M8 digital microscope (Precipoint), 100× oil immersion; peripheral blood film
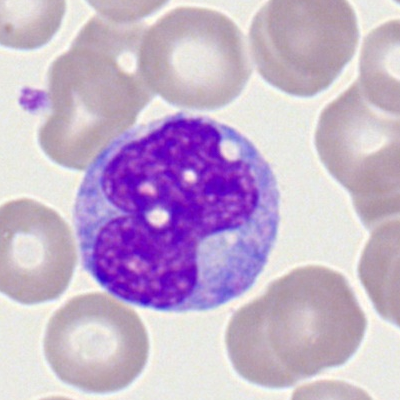
Morphological class = monocyte.